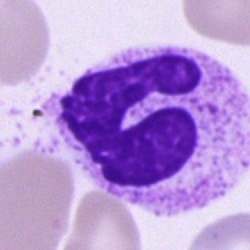Bone marrow smear showing a neutrophil (segmented).